Bone marrow smear.
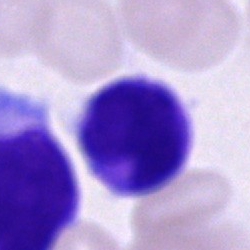
Classification — unidentifiable cell.